Single-cell crop · bone marrow aspirate smear — 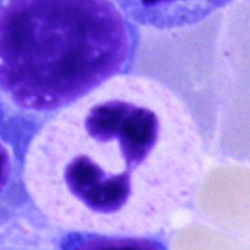
Q: What is shown here?
A: Polymorphonuclear neutrophil.